Bone marrow smear. May-Grünwald-Giemsa stain
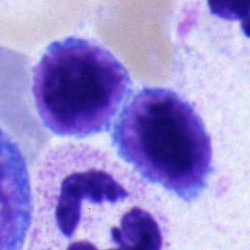
This is a polymorphonuclear neutrophil.